Bone marrow aspirate smear; image size 250×250
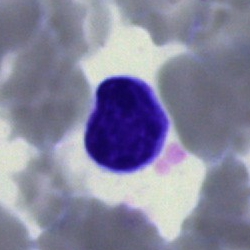
Specimen: bone marrow aspirate smear.
Classification: lymphocyte.
Lineage: lymphoid.